May-Grünwald-Giemsa stain; image size 250×250; bone marrow aspirate smear:
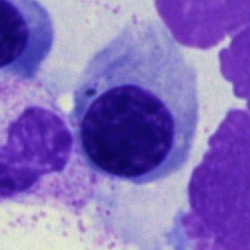This is an erythroblast.